Bone marrow smear: 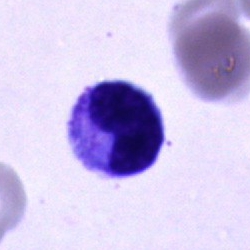
Morphological class = metamyelocyte.